Bone marrow smear:
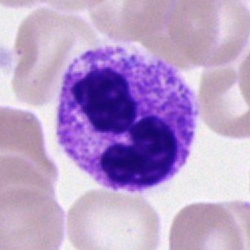
Q: What type of cell is this?
A: This is a polymorphonuclear neutrophil.